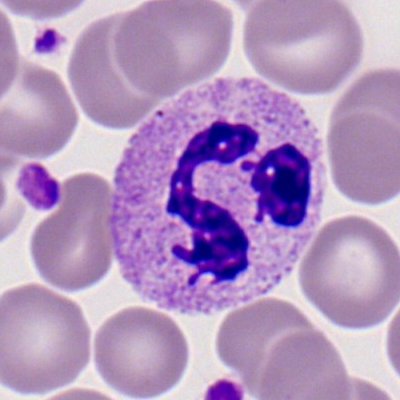 Q: What is the morphological classification of this cell?
A: Neutrophil (segmented).